Bone marrow aspirate smear
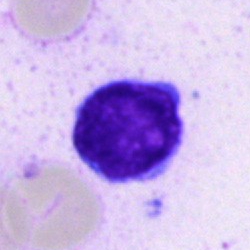
Specimen: bone marrow smear.
Cell type: lymphocyte.
Lineage: lymphoid.